Bone marrow smear · image size 250×250
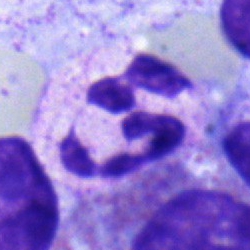

Morphological class = polymorphonuclear neutrophil.